Bone marrow aspirate smear.
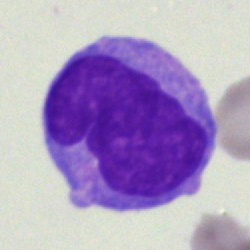

{"cell_type": "blast cell"}